Bone marrow aspirate smear.
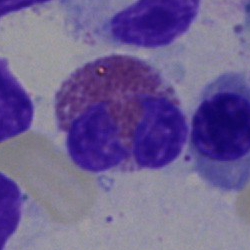

Specimen: bone marrow aspirate smear.
Cell: eosinophilic granulocyte.